Bone marrow smear
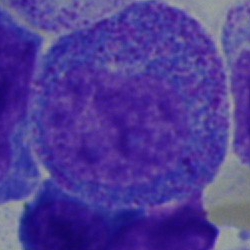Morphology consistent with a promyelocyte.